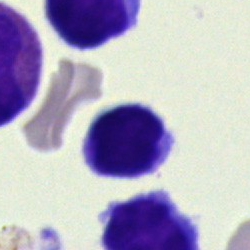 Showing a lymphocyte.